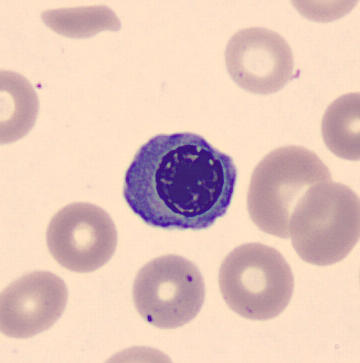Image: Image size 360×363; peripheral blood smear.
Q: What cell is this?
A: It is a nucleated red cell.